MGG-stained. 40× oil immersion. Bone marrow aspirate smear:
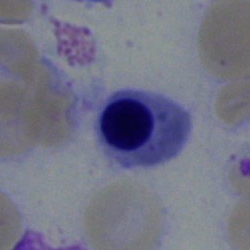

Nucleated red blood cell.